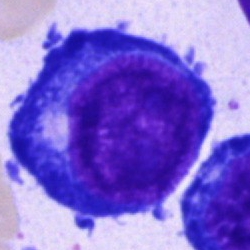This is a proerythroblast.